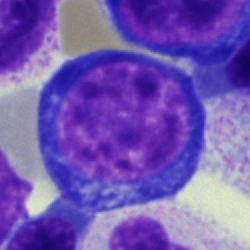
Impression → pronormoblast.